Bone marrow smear.
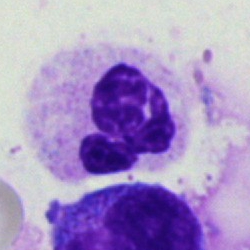

Q: What is the morphological classification of this cell?
A: Polymorphonuclear neutrophil.